Bone marrow smear; 40× oil immersion.
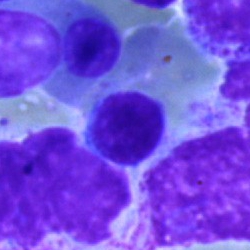Impression → lymphocyte.